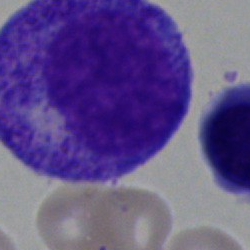

Single-cell crop from a bone marrow smear: progranulocyte.